Peripheral blood film.
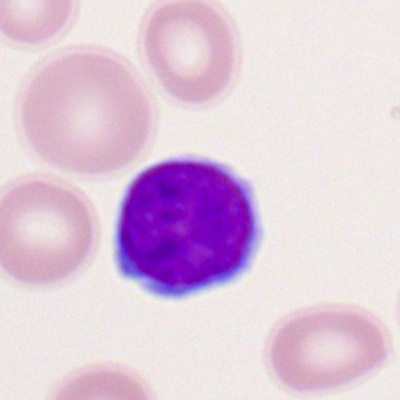

Q: What is shown here?
A: This is a typical lymphocyte.